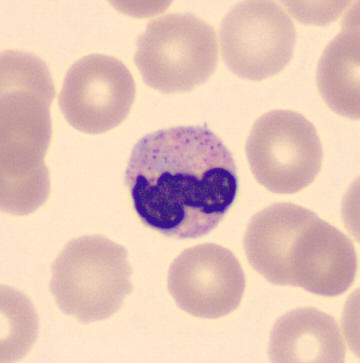
Preparation: Peripheral blood smear; May Grünwald-Giemsa stain. The cell shown is a band neutrophil.